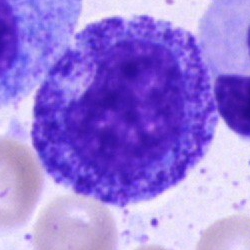

Specimen: bone marrow smear.
Cell: progranulocyte.
Lineage: myeloid.